Single-cell crop. Bone marrow smear: 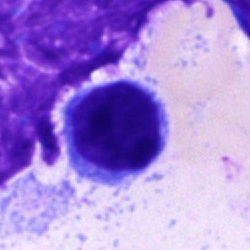

Impression → blast.